Bone marrow smear — 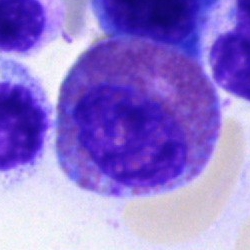Classification = eosinophil.